Bone marrow aspirate smear:
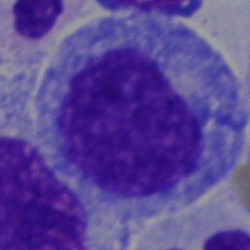 Morphology → progranulocyte.